Peripheral blood smear — 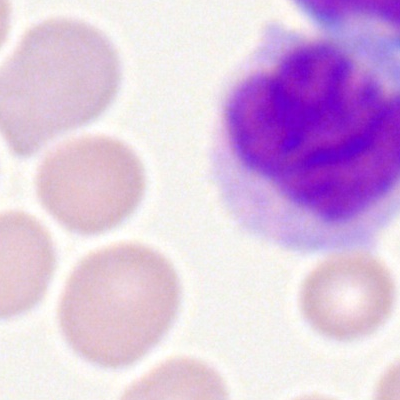
Morphology consistent with a monocyte.